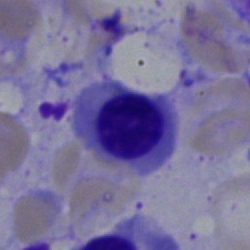

{"cell_type": "normoblast"}